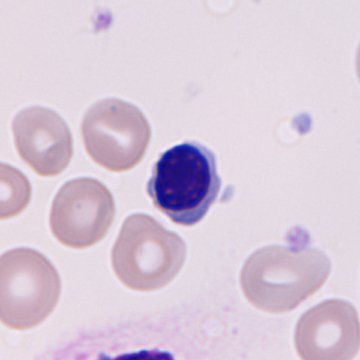

Cell of interest centered in the field · May-Grünwald-Giemsa-stained · peripheral blood smear.

Q: What is shown here?
A: This is a normoblast.